Bone marrow smear. Image size 250×250: 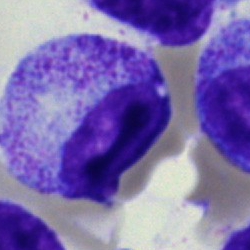Showing a myelocyte.